Bone marrow smear; image size 250×250.
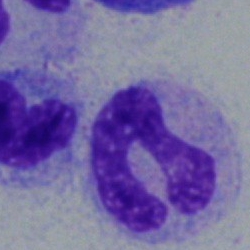

The morphological class is band neutrophil.